Field centered on one cell. 250×250. Bone marrow aspirate smear:
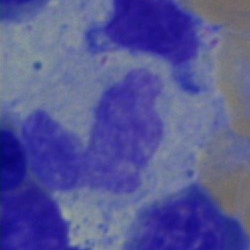 This is a neutrophil (band).